MGG-stained · bone marrow smear
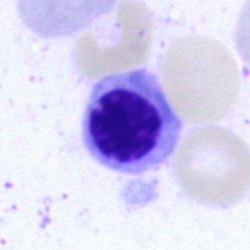

Q: What is the morphological classification of this cell?
A: This is a nucleated red cell.